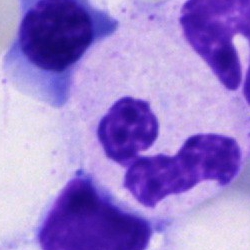Q: Which cell type is shown here?
A: A neutrophil (segmented).